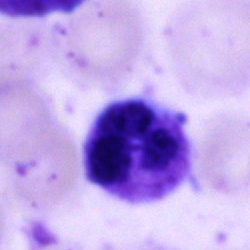

Polymorphonuclear neutrophil.